Cell of interest centered in the field · MGG-stained · bone marrow aspirate smear — 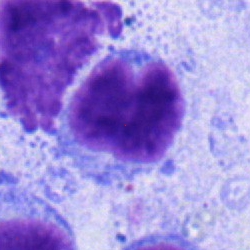 Classification = lymphocyte.